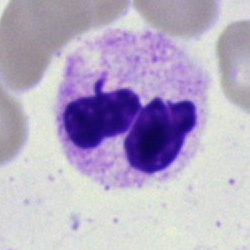

Q: What cell is this?
A: This is a neutrophil (segmented).